Image size 360×363. Peripheral blood smear — 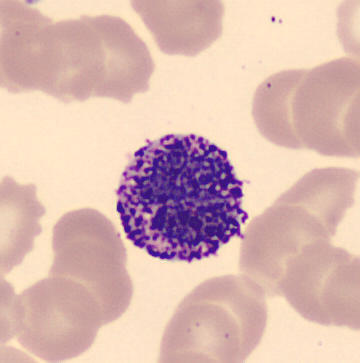Q: What cell is this?
A: Basophilic granulocyte.